Cropped around one cell · image size 250×250 · bone marrow smear
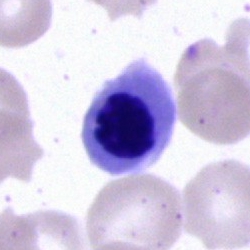

The classification is erythroblast.